Cell of interest centered in the field. MGG-stained. Bone marrow aspirate smear.
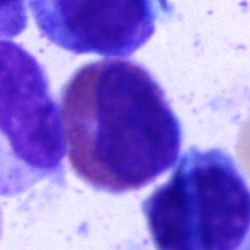Cell type — eosinophilic granulocyte.